Peripheral blood film: 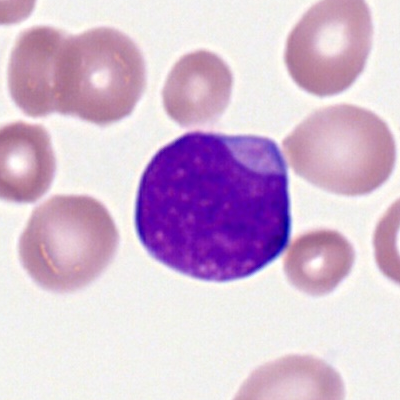 Cell type: myeloblast.